Bone marrow aspirate smear; brightfield, 40× oil-immersion objective: 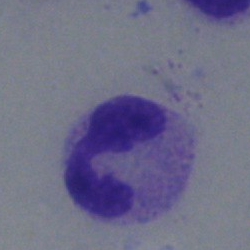

Segmented neutrophil.